Bone marrow aspirate smear · image size 250×250 · 40× oil immersion — 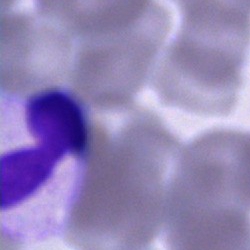 Morphological class — unidentifiable cell.